Peripheral blood smear
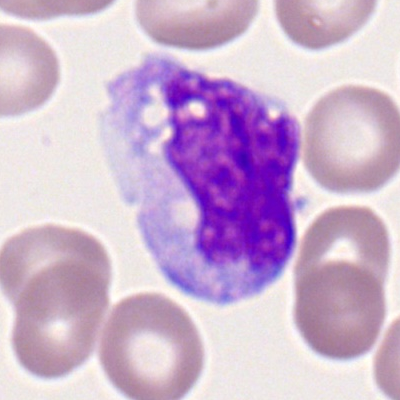

Q: What is the morphological classification of this cell?
A: A monocyte.